Image size 250×250. Bone marrow smear. 40× objective, oil immersion: 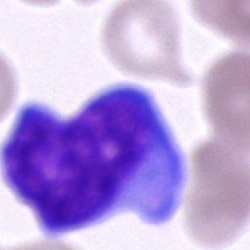 Specimen: bone marrow aspirate smear.
Classification: blast.